Bone marrow smear: 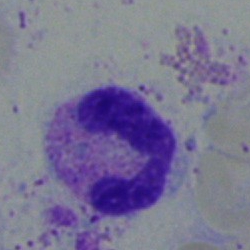 Impression → band neutrophil.